Bone marrow aspirate smear: 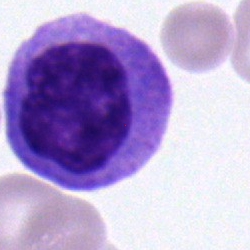

Q: What type of cell is this?
A: A monocyte.